Bone marrow smear:
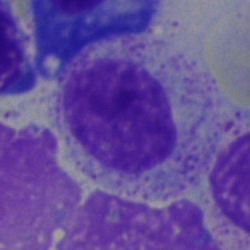
Cell: myelocyte.